Cropped around one cell · bone marrow smear: 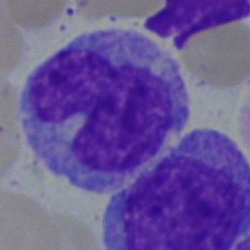Impression → monocyte.